Bone marrow smear: 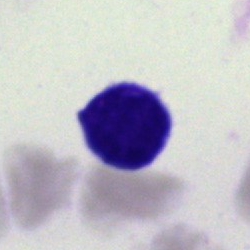

Q: Identify the cell.
A: A lymphocyte.